Bone marrow smear; MGG-stained
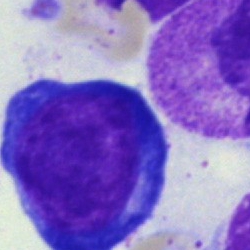A nucleated red cell.